Peripheral blood smear.
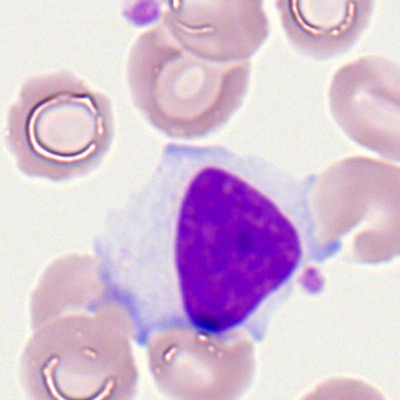

Q: What is shown here?
A: This is a lymphocyte.